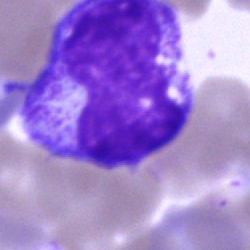Specimen: bone marrow aspirate smear.
Classification: myelocyte.
Lineage: myeloid.